Bone marrow smear; cell of interest centered in the field
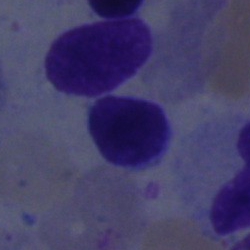

Morphology → lymphocyte.